Bone marrow smear.
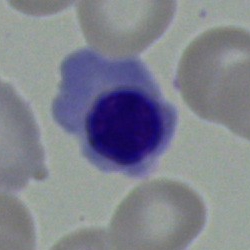
Impression → nucleated red cell.